Peripheral blood smear:
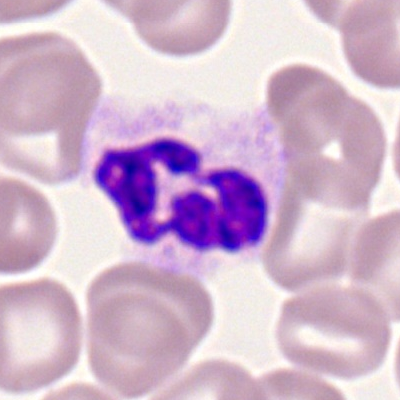

The cell shown is a polymorphonuclear neutrophil.